Peripheral blood film.
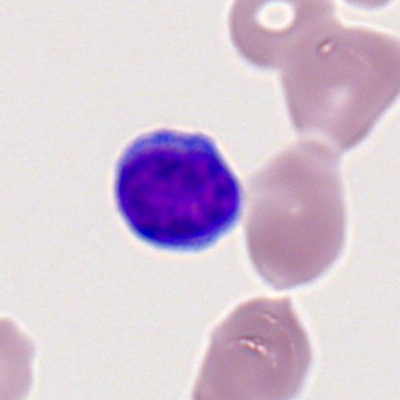This is a lymphocyte.